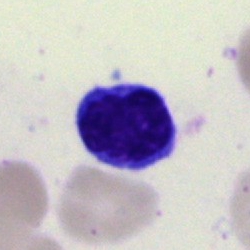Cell at the center identified as a lymphocyte.